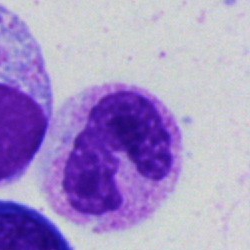A neutrophil (band).